Field centered on one cell. Bone marrow smear. Pappenheim-stained:
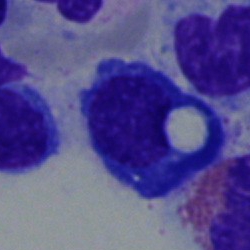A plasmacyte.